Bone marrow aspirate smear · field centered on one cell: 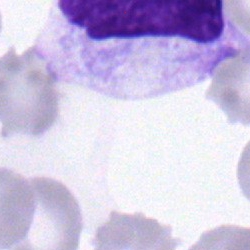Q: What cell is this?
A: A band-form neutrophil.